Brightfield microscopy, 40× oil immersion · bone marrow smear
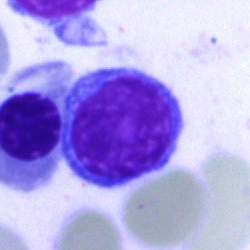
Impression → lymphocyte.